MGG-stained · bone marrow aspirate smear.
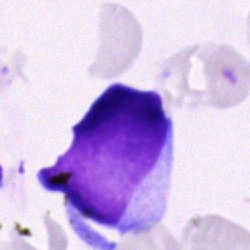 Specimen: bone marrow smear.
Morphological class: unidentifiable cell.